Bone marrow aspirate smear — 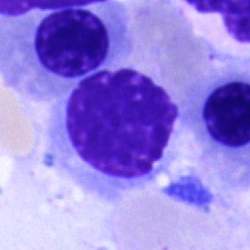 The cell is nucleated red cell.